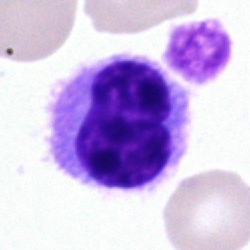 Q: What is the morphological classification of this cell?
A: It is a hairy cell.